Bone marrow aspirate smear — 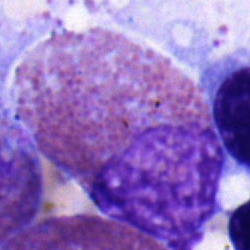

Cell type — eosinophil.